Peripheral blood film.
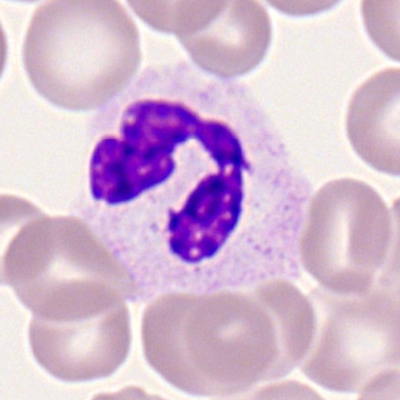 Morphological class = segmented neutrophil.